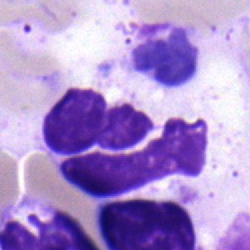
Q: What cell is this?
A: It is a segmented neutrophil.